Brightfield microscopy, 40× oil immersion · bone marrow aspirate smear · field centered on one cell: 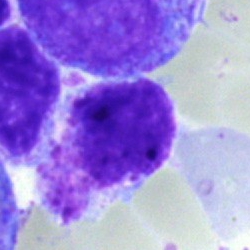Specimen: bone marrow aspirate smear.
Classification: basophil.